Bone marrow smear; cell of interest centered in the field — 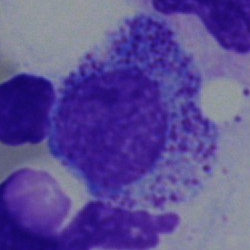
Cell at the center identified as a myelocyte.